Bone marrow smear: 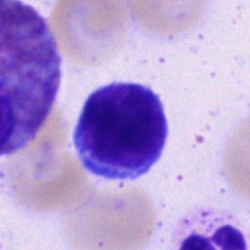Impression → lymphocyte.